Bone marrow smear.
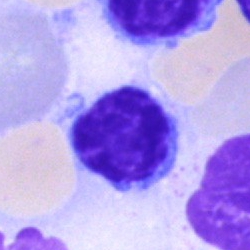 Impression — lymphocyte.